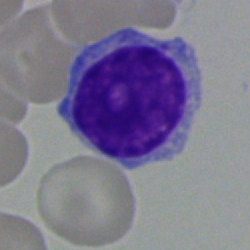
This is a lymphocyte.